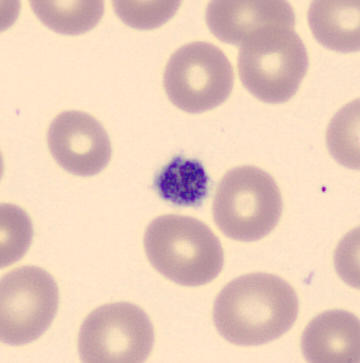
A thrombocyte.

May Grünwald-Giemsa stain. Peripheral blood smear.